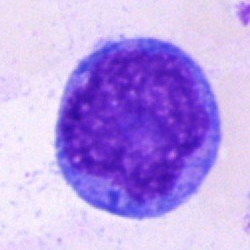 Specimen: bone marrow smear.
Cell: blast.